Cell of interest centered in the field · May Grünwald-Giemsa stain · peripheral blood smear — 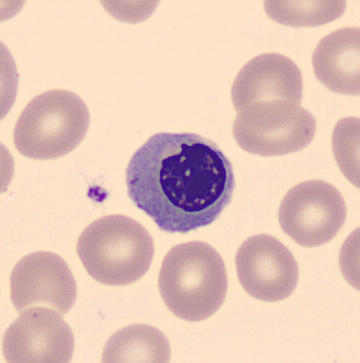
Q: What is this?
A: Nucleated red cell.